40× oil immersion; bone marrow smear; 250×250.
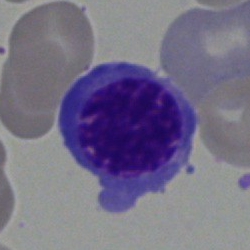

Showing a nucleated red blood cell.